Bone marrow aspirate smear · May-Grünwald-Giemsa/Pappenheim stain · 250×250 px.
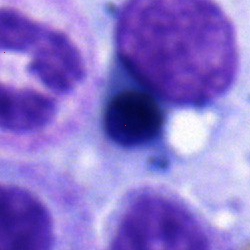 This is an erythroblast.